Cropped around one cell · peripheral blood film:
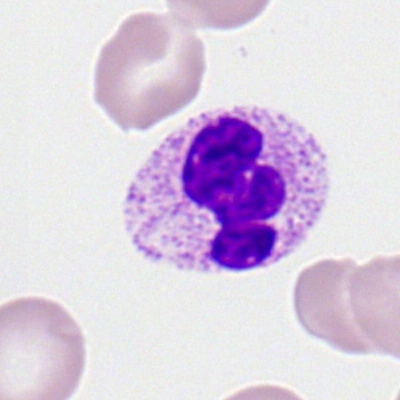
This is a neutrophil (segmented).